Cell of interest centered in the field; bone marrow smear.
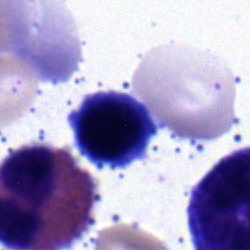

The morphological class is normoblast.